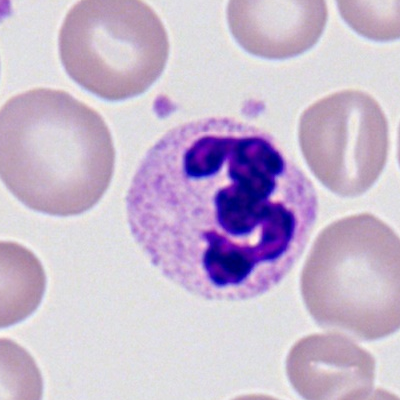This is a segmented neutrophil.